Bone marrow aspirate smear
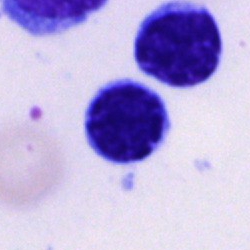Specimen: bone marrow aspirate smear.
Cell type: lymphocyte.